Brightfield, 40× oil-immersion objective; bone marrow smear:
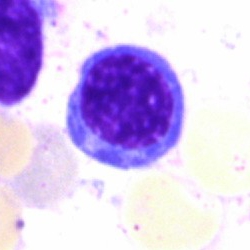
Specimen: bone marrow aspirate smear.
Cell: erythroblast.